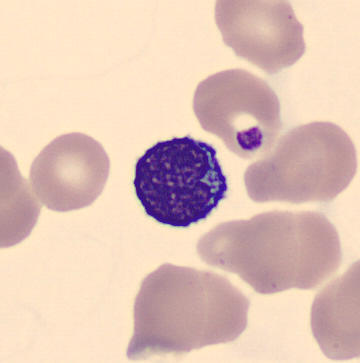
Peripheral blood smear. MGG-stained.

Q: What is shown here?
A: Lymphocyte.